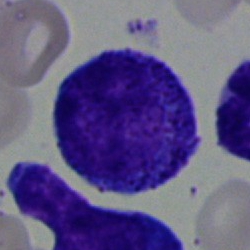Q: What type of cell is this?
A: This is a progranulocyte.